Bone marrow aspirate smear.
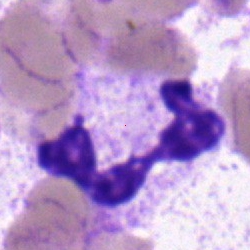Q: What is shown here?
A: It is a segmented neutrophil.